Brightfield microscopy, 40× oil immersion; field centered on one cell; bone marrow smear — 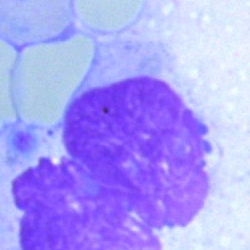

Q: What is shown here?
A: It is an artifact.